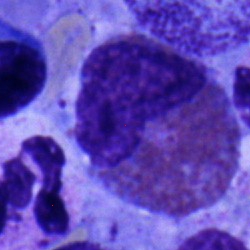Cell at the center identified as an eosinophil.